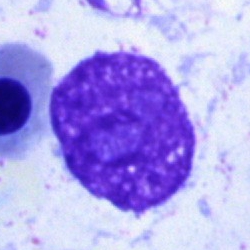 Cell type: artefact.